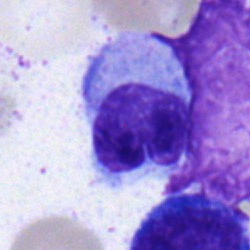Morphology → metamyelocyte.